Bone marrow smear.
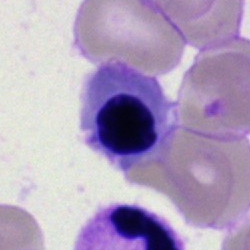
Classification = normoblast.